Peripheral blood smear; field centered on one cell:
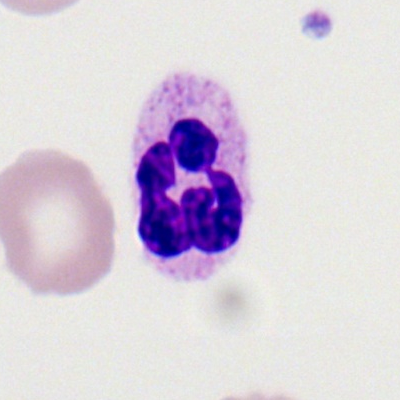

Impression — polymorphonuclear neutrophil.